Bone marrow aspirate smear
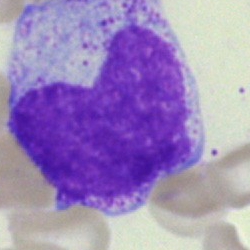This is a progranulocyte.